Bone marrow smear.
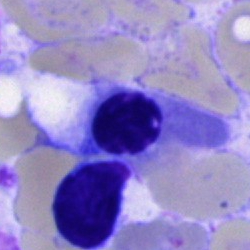Q: Identify the cell.
A: A nucleated red blood cell.